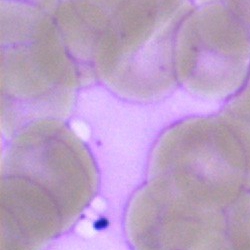 Single-cell crop from a bone marrow smear: artifact.